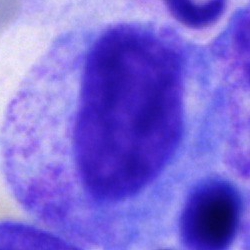
{"cell_type": "promyelocyte", "lineage": "myeloid"}